Bone marrow smear.
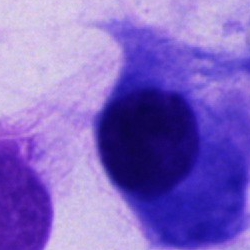

Specimen: bone marrow smear.
Classification: other cell type.